Peripheral blood smear. 400×400 px. Romanowsky-type stain — 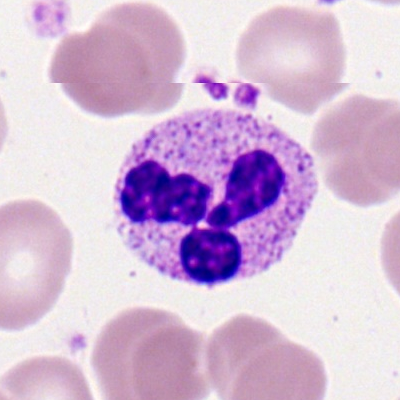 Cell type = neutrophil (segmented).